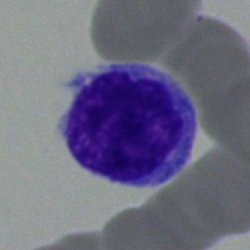

The classification is lymphocyte.